Bone marrow smear; brightfield microscopy, 40× oil immersion:
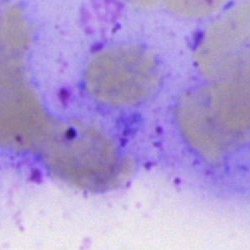Q: What is shown here?
A: It is an artefact.